Bone marrow smear. MGG-stained: 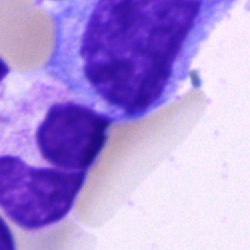Morphology → artifact.